Bone marrow smear · cropped around one cell — 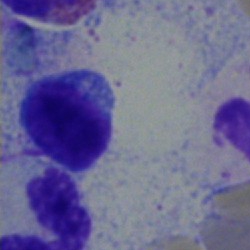

Cell = lymphocyte.